Bone marrow aspirate smear: 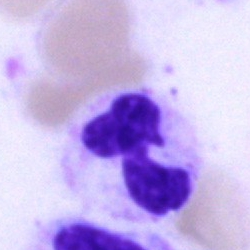 This is a polymorphonuclear neutrophil.